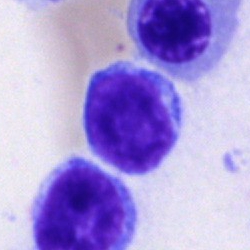Cell = lymphocyte.